Bone marrow smear:
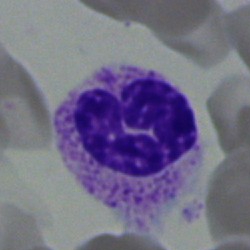Showing a stab cell.